Bone marrow smear. MGG-stained: 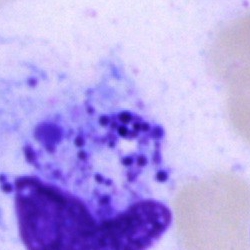
Q: What is shown here?
A: This is an artefact.